Bone marrow smear: 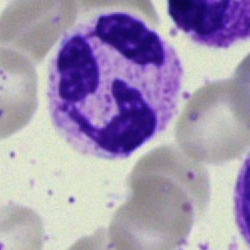

The cell type is segmented neutrophil.